Bone marrow aspirate smear — 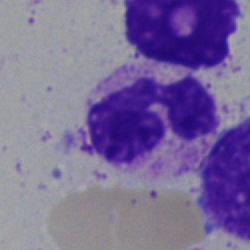
The cell shown is a polymorphonuclear neutrophil.